250×250 px · bone marrow smear — 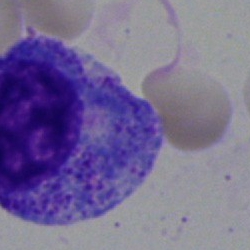
The morphological class is promyelocyte.